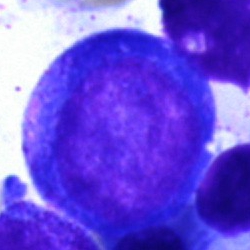
Impression — pronormoblast.